Peripheral blood film
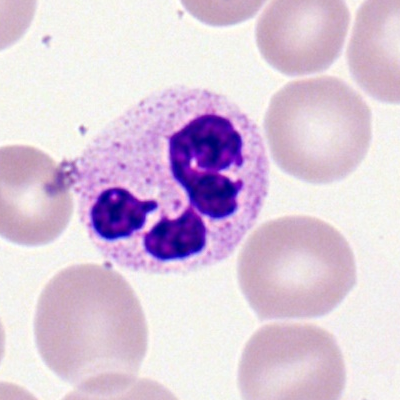
Cell at the center identified as a neutrophil (segmented).